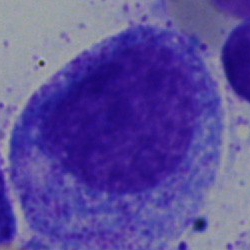 Impression — promyelocyte.